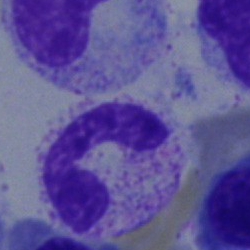
A neutrophil (segmented) on a bone marrow smear.